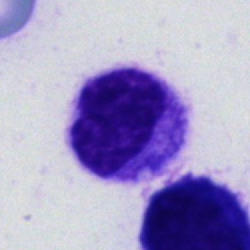
The cell is unidentifiable cell.